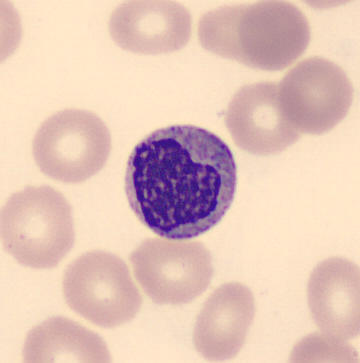Impression — metamyelocyte.